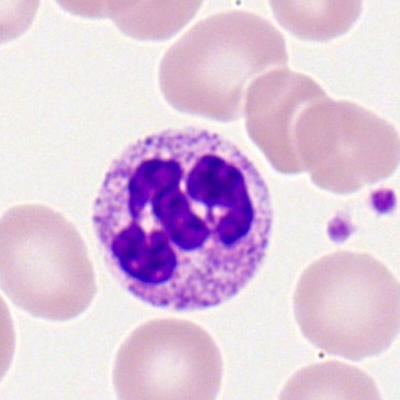

Specimen: peripheral blood film.
Classification: polymorphonuclear neutrophil.
Lineage: myeloid.